Bone marrow smear; 40× objective, oil immersion:
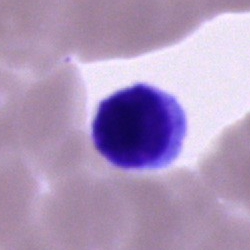Specimen: bone marrow smear.
Cell: unidentifiable cell.